Image size 250×250. Bone marrow smear: 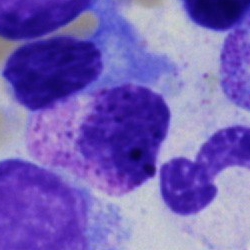 Cell type: artefact.